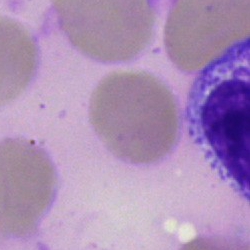Artefact.